Bone marrow aspirate smear. Brightfield microscopy, 40× oil immersion. Image size 250×250.
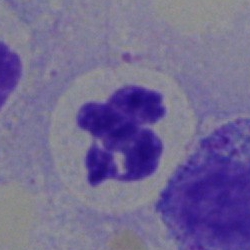
The cell shown is a neutrophil (segmented).